Bone marrow smear
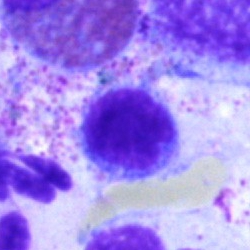 Classification: lymphocyte.